400×400 · peripheral blood film: 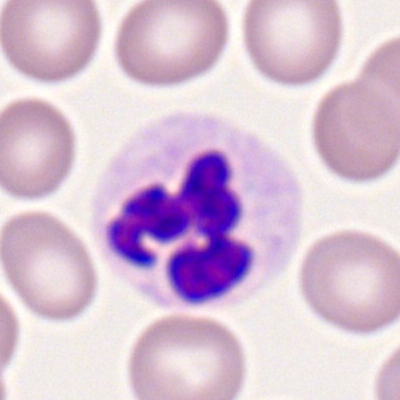
A polymorphonuclear neutrophil.